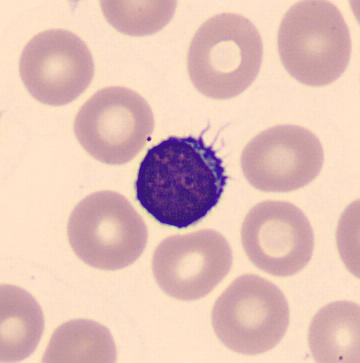

Acquisition: Peripheral blood smear · CellaVision DM96 digital cell image.

Q: What cell is this?
A: Lymphocyte.